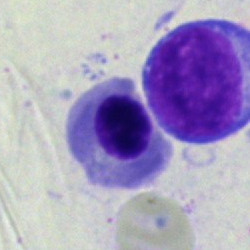Specimen: bone marrow smear.
Cell type: nucleated red blood cell.